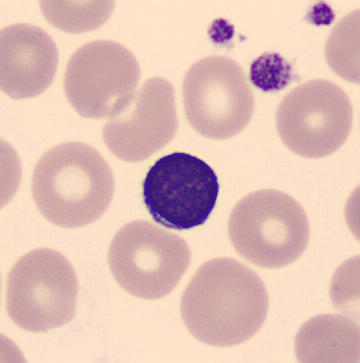

Image: CellaVision DM96 digital cell image · 360×363 · peripheral blood smear. Morphology → lymphocyte.